Bone marrow aspirate smear: 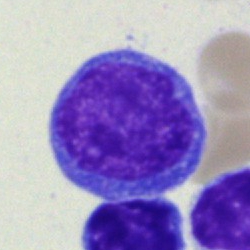Q: What is the morphological classification of this cell?
A: Blast.